Bone marrow aspirate smear; cropped around one cell; 250×250 px:
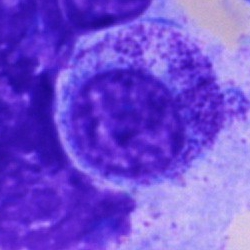
Cell — progranulocyte.